Bone marrow aspirate smear; cell of interest centered in the field — 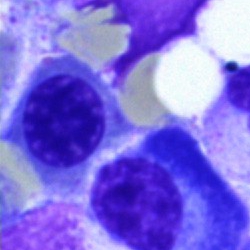Impression — plasmacyte.